250×250 · bone marrow aspirate smear · single-cell crop — 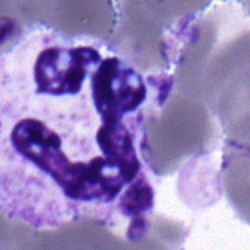 {"cell_type": "polymorphonuclear neutrophil", "lineage": "myeloid"}